Bone marrow smear:
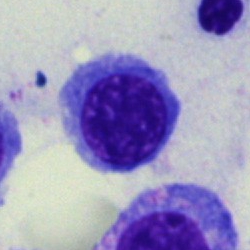Cell type: nucleated red blood cell.